Bone marrow aspirate smear
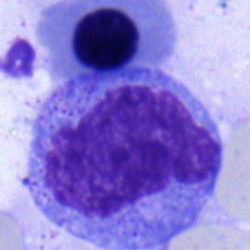A metamyelocyte.